Bone marrow aspirate smear — 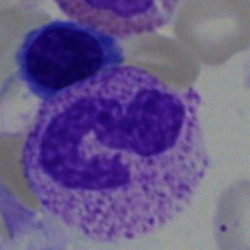Classification: band neutrophil.